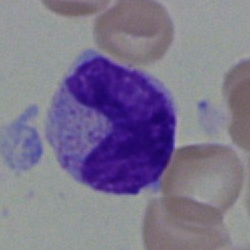Specimen: bone marrow smear.
Cell type: stab cell.
Lineage: myeloid.